Bone marrow smear · single-cell crop:
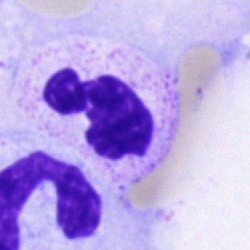The cell shown is a polymorphonuclear neutrophil.